Single-cell crop; bone marrow aspirate smear; 250×250:
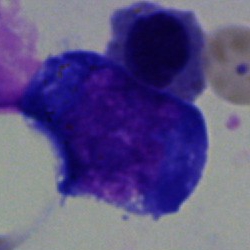{"cell_type": "blast cell"}